Bone marrow smear:
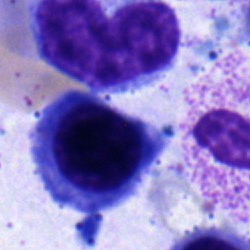 Morphology consistent with a nucleated red blood cell.